Bone marrow smear; 250×250 px; cropped around one cell — 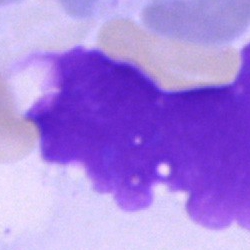Morphological class — artefact.